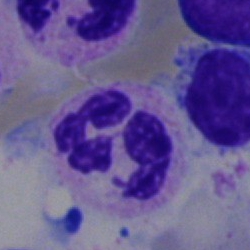 Single-cell crop from a bone marrow smear: segmented neutrophil.